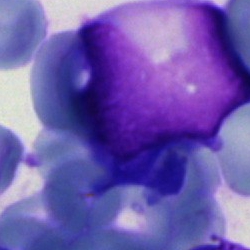Blast.